MGG-stained. Bone marrow aspirate smear. 250×250 px
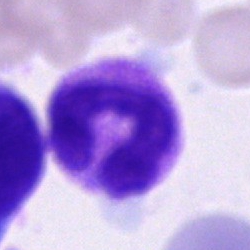

Segmented neutrophil.